MGG-stained; brightfield, 40× oil-immersion objective; bone marrow smear — 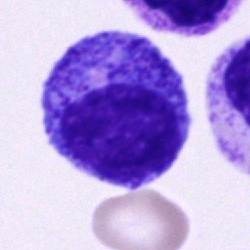

Cell = promyelocyte.